Bone marrow aspirate smear.
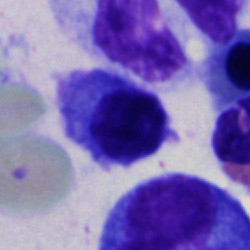
A plasma cell.